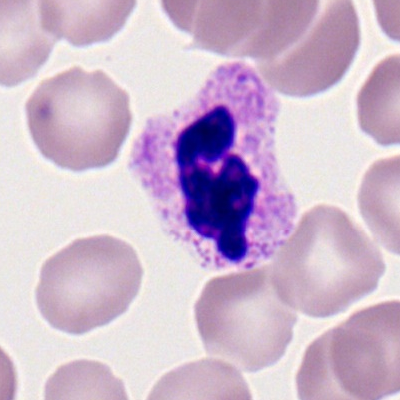

Showing a neutrophil (segmented).